Bone marrow smear · cell of interest centered in the field: 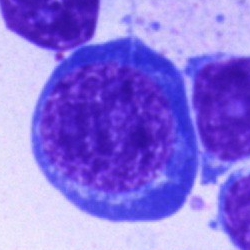Nucleated red blood cell.